Bone marrow smear
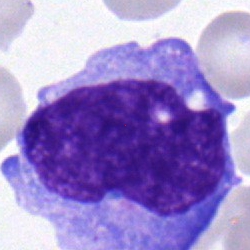This is a monocyte.